Bone marrow smear — 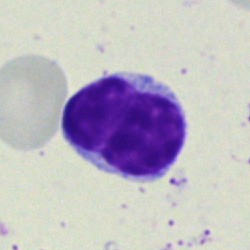
Showing a lymphocyte.